Bone marrow aspirate smear:
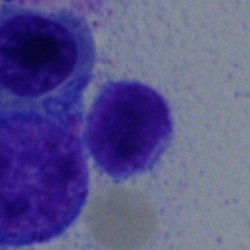

Cell — lymphocyte.